Bone marrow aspirate smear — 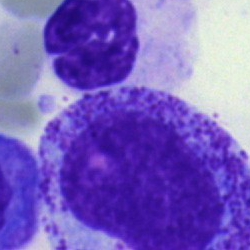
Morphological class: progranulocyte.